Pappenheim-stained; bone marrow smear — 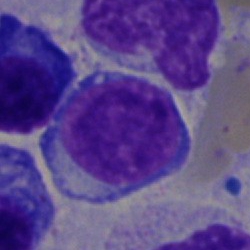

Classification: lymphocyte.